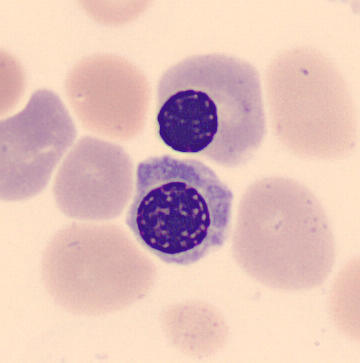

Peripheral blood smear. Impression → normoblast.